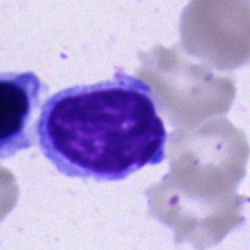

Cell type: plasma cell.